Bone marrow aspirate smear. Cell of interest centered in the field:
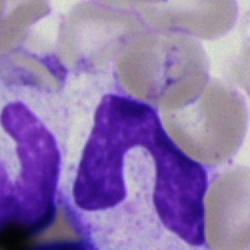Q: Which cell type is shown here?
A: Band-form neutrophil.